Cropped around one cell; May-Grünwald-Giemsa/Pappenheim stain; bone marrow aspirate smear.
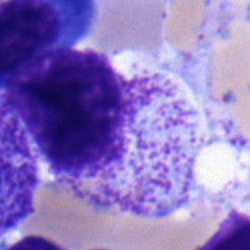

Showing a myelocyte.